Bone marrow smear:
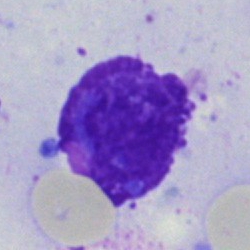

Showing an artefact.